Bone marrow smear; 250×250 px; 40× oil immersion — 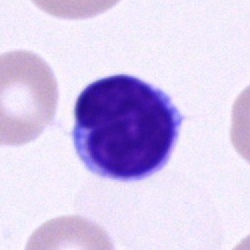

Lymphocyte.